Bone marrow aspirate smear: 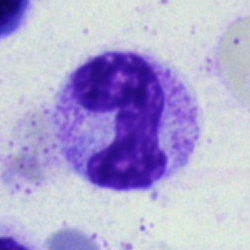Cell at the center identified as a band-form neutrophil.